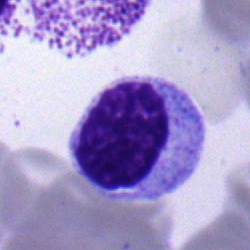

Cell type: lymphocyte.